Peripheral blood smear.
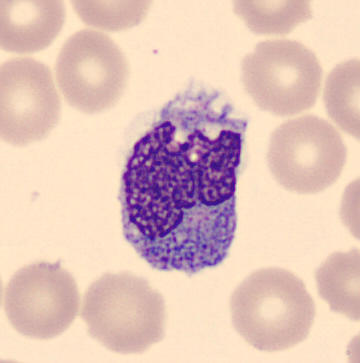Q: What cell is this?
A: Monocyte.